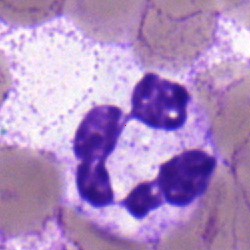

The cell is polymorphonuclear neutrophil.